Bone marrow aspirate smear: 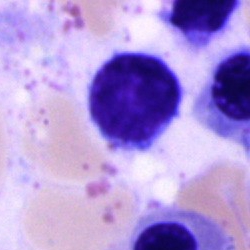
Q: What is shown here?
A: A lymphocyte.